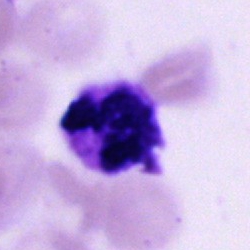
The cell shown is a polymorphonuclear neutrophil.